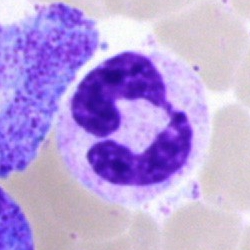
Q: What cell is this?
A: It is a neutrophil (segmented).